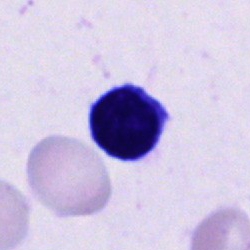 Cell type — unidentifiable cell.